Bone marrow aspirate smear:
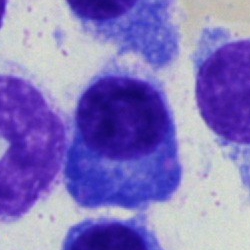Impression — plasmacyte.